Image size 250×250 · bone marrow smear:
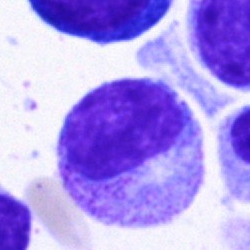Morphology — myelocyte.